Bone marrow aspirate smear · image size 250×250: 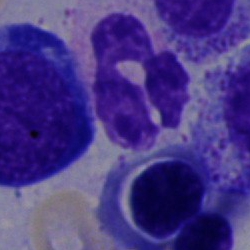
Impression → polymorphonuclear neutrophil.